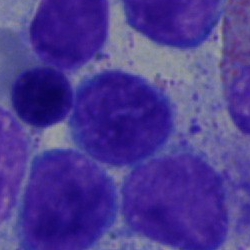 Cell — lymphocyte.